Bone marrow aspirate smear; cropped around one cell; 40× objective, oil immersion — 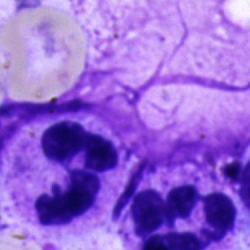
Specimen: bone marrow aspirate smear.
Cell type: neutrophil (segmented).
Lineage: myeloid.